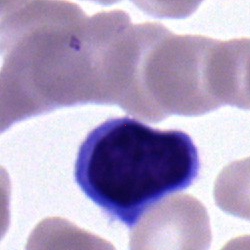

{"cell_type": "lymphocyte"}